Bone marrow smear.
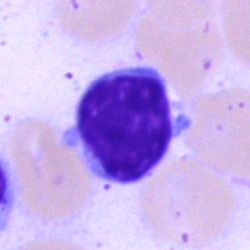Cell type — lymphocyte.